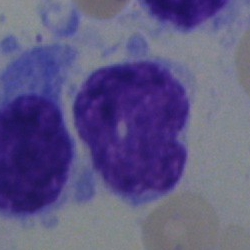
Cell: hairy cell.